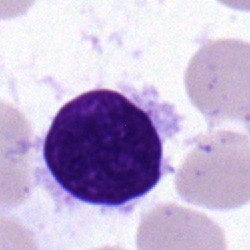 This is a lymphocyte.